Peripheral blood smear:
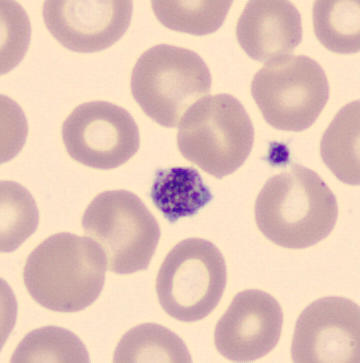This is a platelet.